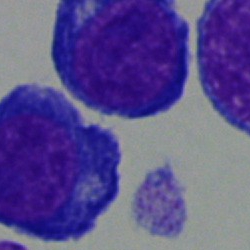The cell type is proerythroblast.